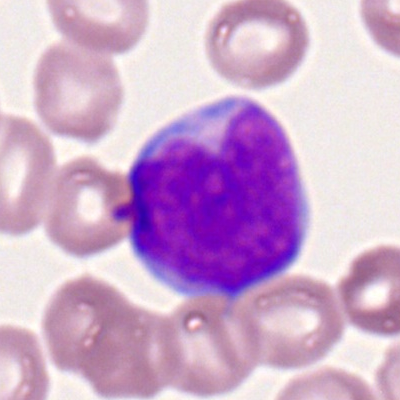 Specimen: peripheral blood smear.
Morphological class: myeloblast.
Lineage: myeloid.